40× objective, oil immersion · cell of interest centered in the field · bone marrow aspirate smear:
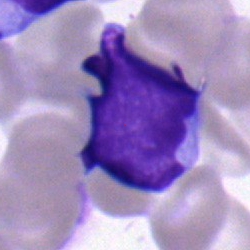

Lymphocyte.